Bone marrow aspirate smear — 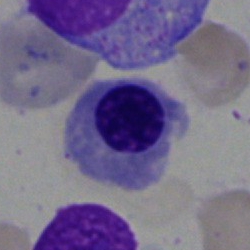Showing a nucleated red blood cell.